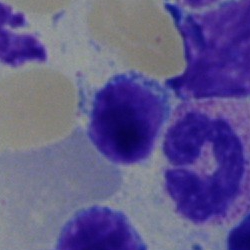 Morphology → lymphocyte.